Bone marrow aspirate smear
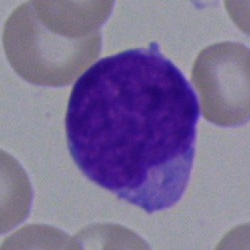 Showing a blast.